250 by 250 pixels; bone marrow smear:
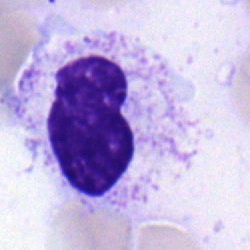 Morphology consistent with a stab cell.